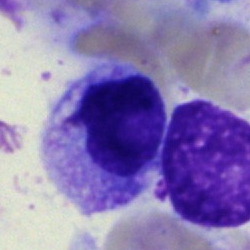 This is a lymphocyte.